Bone marrow aspirate smear — 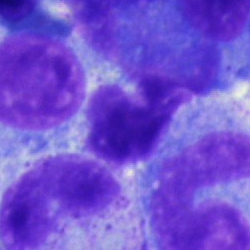 Morphology consistent with a lymphocyte.